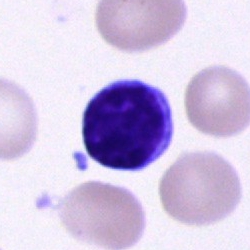
A lymphocyte on a bone marrow smear.